Bone marrow smear.
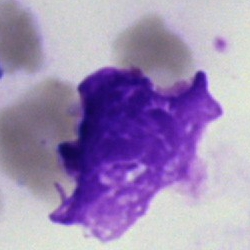

Specimen: bone marrow smear.
Classification: artifact.